Bone marrow aspirate smear; single-cell crop
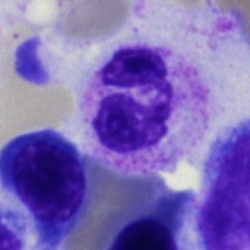 Showing a neutrophil (segmented).